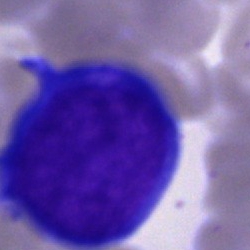{"cell_type": "proerythroblast", "lineage": "erythroid"}